Bone marrow smear; field centered on one cell; 250×250.
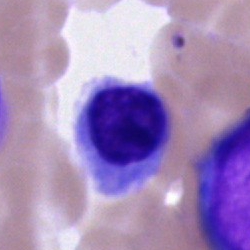 Impression → normoblast.